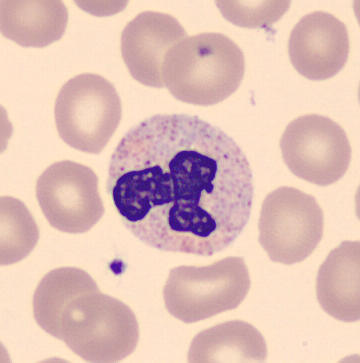Identified as a polymorphonuclear neutrophil.
Image: Peripheral blood smear.